Bone marrow smear: 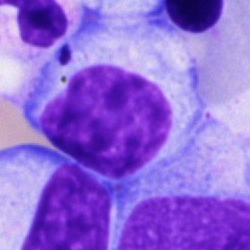Specimen: bone marrow aspirate smear.
Classification: lymphocyte.
Lineage: lymphoid.